Bone marrow aspirate smear
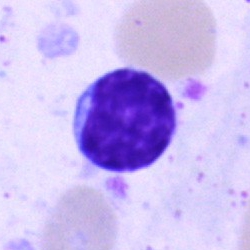

Q: Identify the cell.
A: This is a lymphocyte.